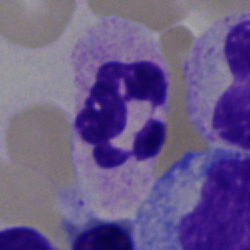Specimen: bone marrow aspirate smear.
Cell type: neutrophil (segmented).